Image size 400×400 · 100× objective, oil immersion · peripheral blood smear:
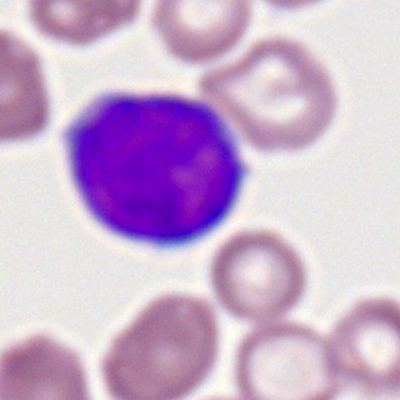 A myeloid blast.